Brightfield, 40× oil-immersion objective. Bone marrow aspirate smear.
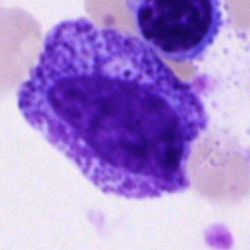
Morphological class: promyelocyte.